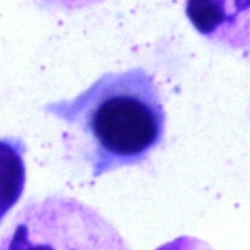
The cell type is normoblast.